Peripheral blood film.
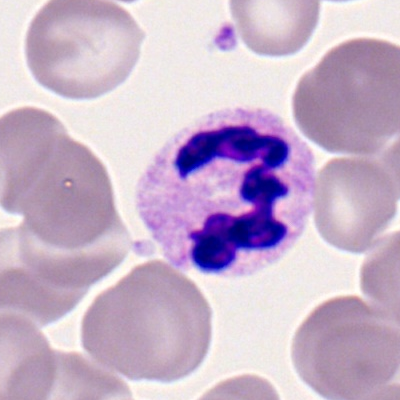

Morphological class = polymorphonuclear neutrophil.